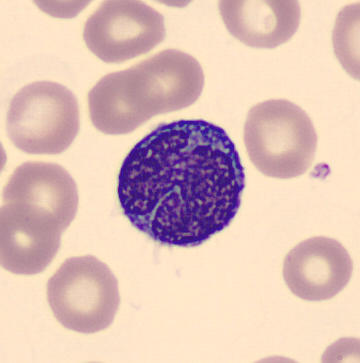
Monocyte.

Image: Peripheral blood smear.